May-Grünwald-Giemsa/Pappenheim stain · bone marrow smear · single-cell crop:
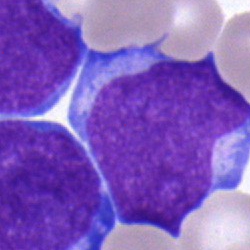

Cell at the center identified as a blast.